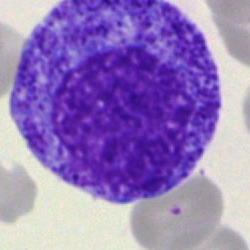Cell at the center identified as a promyelocyte.